Bone marrow smear — 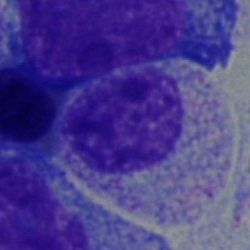
The cell shown is a myelocyte.